May-Grünwald-Giemsa stain · bone marrow smear
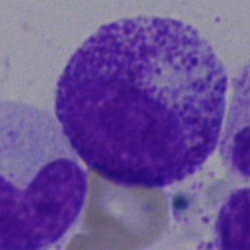
The cell type is promyelocyte.